May-Grünwald-Giemsa stain. Bone marrow smear: 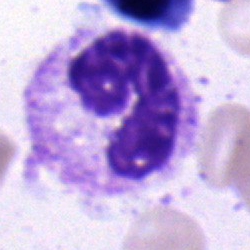
Impression — neutrophil (band).